Bone marrow aspirate smear. 250×250 px.
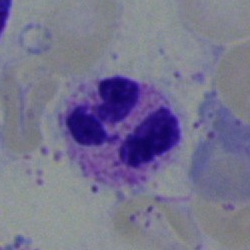

The cell shown is a polymorphonuclear neutrophil.